Bone marrow aspirate smear:
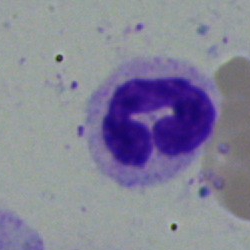

This is a neutrophil (band).